May-Grünwald-Giemsa/Pappenheim stain. Bone marrow smear. Image size 250×250
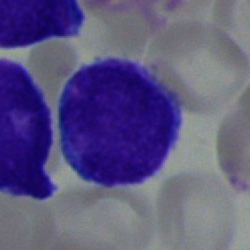
Showing a blast cell.